Brightfield, 40× oil-immersion objective; May-Grünwald-Giemsa stain; bone marrow aspirate smear.
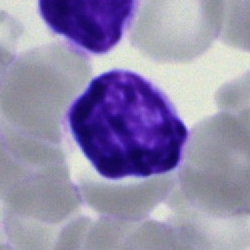The cell shown is a lymphocyte.